Peripheral blood smear; 100× objective, oil immersion — 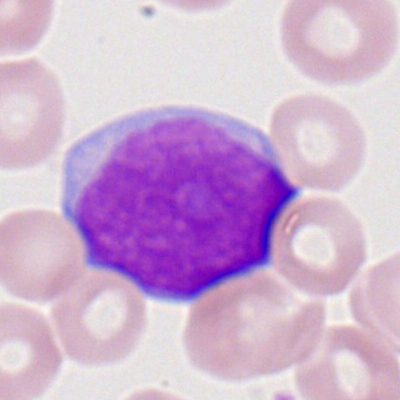Q: What is shown here?
A: This is a myeloblast.